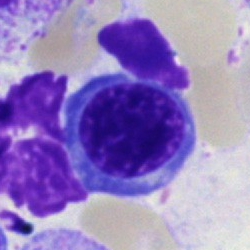 A nucleated red blood cell on a bone marrow smear.